Bone marrow smear.
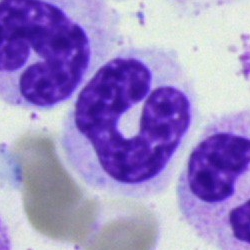{"cell_type": "band neutrophil", "lineage": "myeloid"}